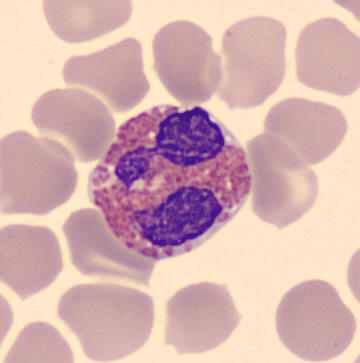Classification — eosinophil.